Single-cell crop. Image size 250×250. Bone marrow aspirate smear:
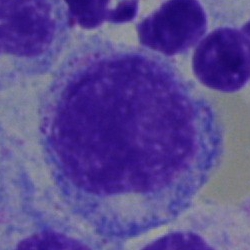
Morphological class = progranulocyte.